Brightfield, 40× oil-immersion objective; MGG-stained; bone marrow smear: 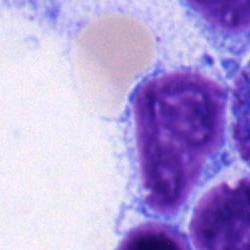 Morphological class — lymphocyte.